Bone marrow smear:
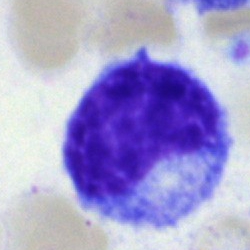Q: What is shown here?
A: Metamyelocyte.